Bone marrow aspirate smear. 250×250: 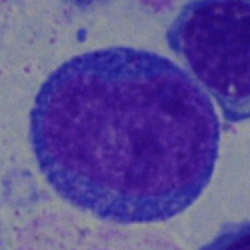Morphology consistent with a blast.